Bone marrow smear
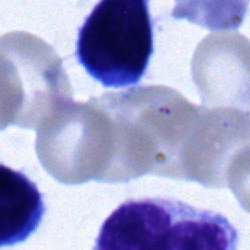Q: What type of cell is this?
A: It is a lymphocyte.